Bone marrow aspirate smear:
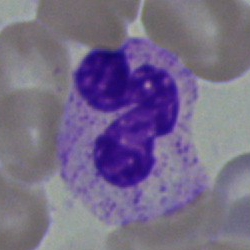Q: Which cell type is shown here?
A: This is a polymorphonuclear neutrophil.